Bone marrow aspirate smear · single-cell crop — 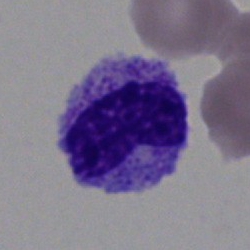Stab cell.